Brightfield, 40× oil-immersion objective; bone marrow smear: 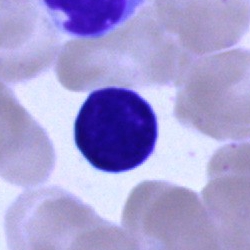
Impression — lymphocyte.